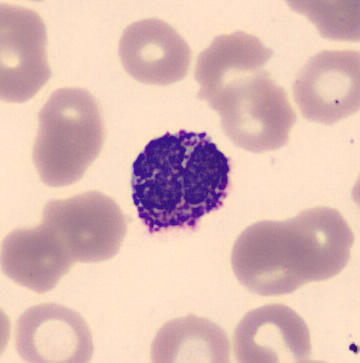 Acquisition: Peripheral blood film; MGG stain.

Cell — basophil.